400×400 · peripheral blood smear · single-cell crop
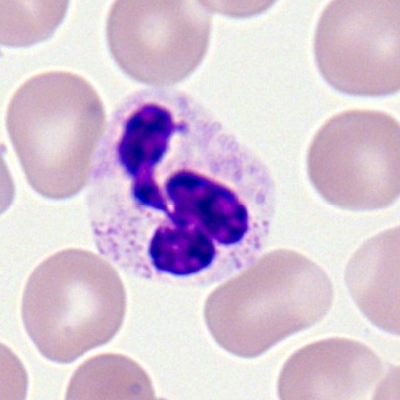

Cell at the center identified as a neutrophil (segmented).